Cell of interest centered in the field. Bone marrow aspirate smear — 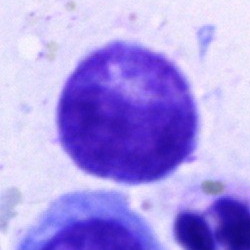

{"cell_type": "progranulocyte"}